MGG-stained. Bone marrow smear. Single-cell crop — 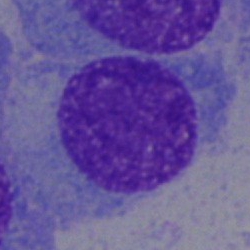
Showing a plasma cell.